Bone marrow smear: 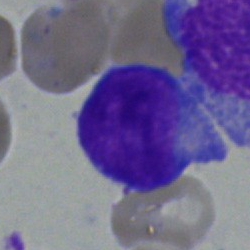 Morphological class = blast.